40× oil immersion; 250 by 250 pixels; bone marrow smear:
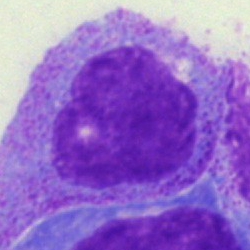 The cell shown is a progranulocyte.